Peripheral blood smear · M8 digital microscope (Precipoint), 100× oil immersion
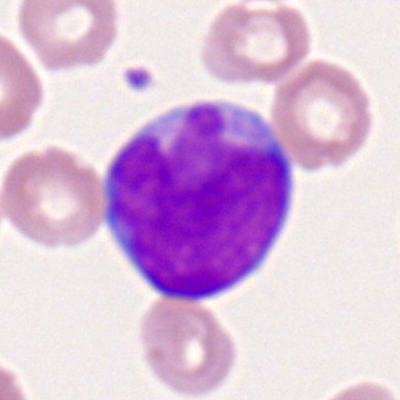 Morphological class — myeloblast.